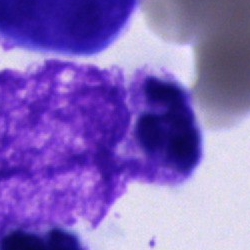
Q: What is the morphological classification of this cell?
A: It is an unidentifiable cell.